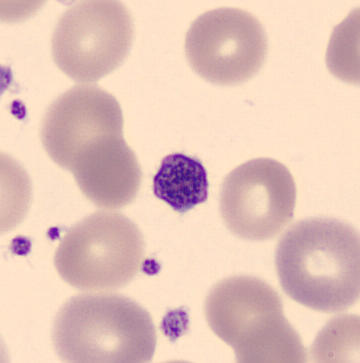Image: Peripheral blood smear.
A platelet.